Bone marrow smear · May-Grünwald-Giemsa stain
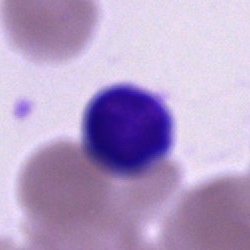 Impression → lymphocyte.